Peripheral blood film. Image size 360×363: 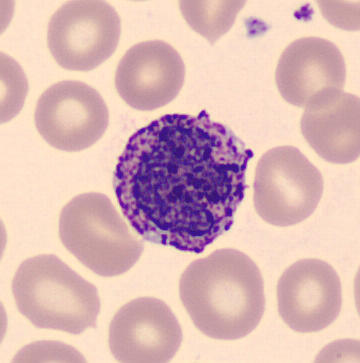
The cell shown is a basophilic granulocyte.